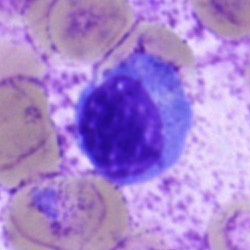
Q: What is shown here?
A: This is a nucleated red cell.